Bone marrow smear — 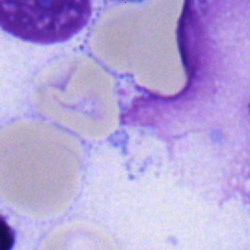Q: Which cell type is shown here?
A: Lymphocyte.